Bone marrow smear: 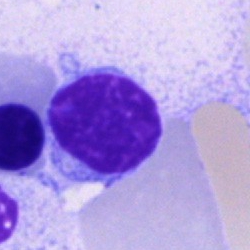
This is a lymphocyte.